250 by 250 pixels · single-cell crop · bone marrow aspirate smear.
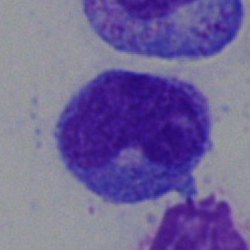
The cell shown is a monocyte.